Bone marrow aspirate smear · single-cell crop: 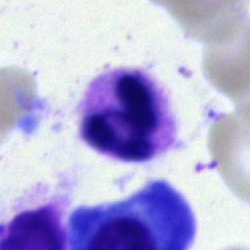
Morphology consistent with a polymorphonuclear neutrophil.